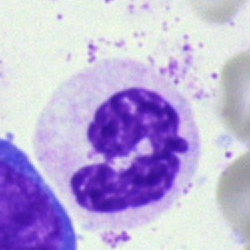
Neutrophil (segmented).